Brightfield microscopy, 40× oil immersion; bone marrow smear
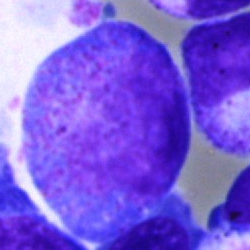
A promyelocyte.